Bone marrow aspirate smear · 40× objective, oil immersion
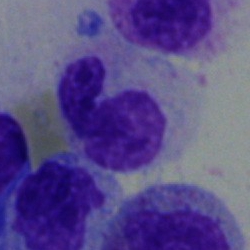 Q: What is shown here?
A: It is a polymorphonuclear neutrophil.